Bone marrow smear — 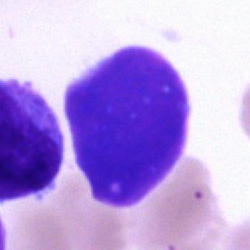 Specimen: bone marrow smear.
Morphological class: artifact.